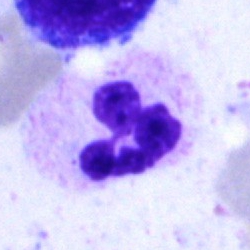Q: Identify the cell.
A: This is a polymorphonuclear neutrophil.